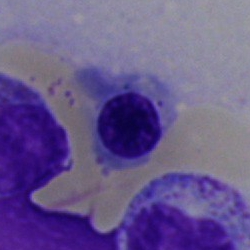
Morphology consistent with a normoblast.